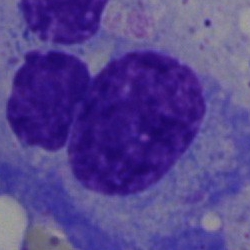

Morphology → plasmacyte.